Bone marrow smear; MGG-stained:
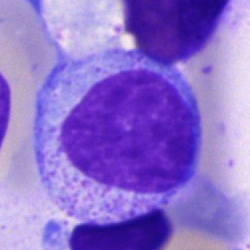

Cell: promyelocyte.